Field centered on one cell · bone marrow smear:
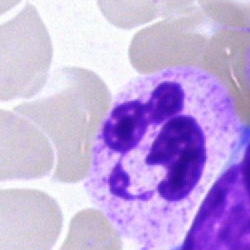 The morphological class is polymorphonuclear neutrophil.